250×250 · bone marrow aspirate smear
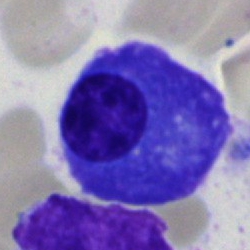
Q: What type of cell is this?
A: It is a plasmacyte.